Single-cell crop; 40× objective, oil immersion; bone marrow aspirate smear
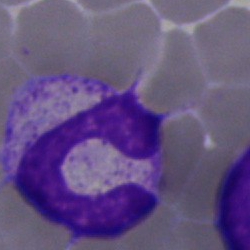Q: Identify the cell.
A: A segmented neutrophil.